Bone marrow aspirate smear · brightfield, 40× oil-immersion objective
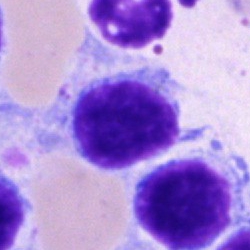 Classification: lymphocyte.